250×250 px. Bone marrow smear — 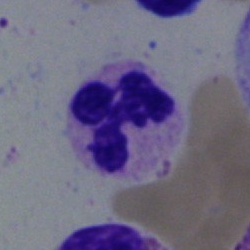Impression — segmented neutrophil.